Bone marrow smear.
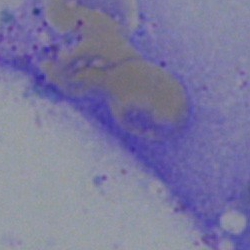

Classification = artifact.